Bone marrow aspirate smear:
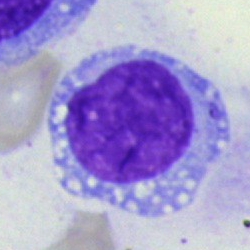
Q: What cell is this?
A: Blast.